Bone marrow aspirate smear · May-Grünwald-Giemsa stain · brightfield, 40× oil-immersion objective.
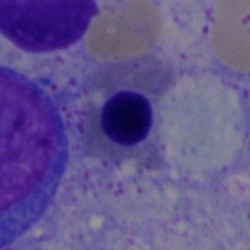

Specimen: bone marrow aspirate smear.
Classification: nucleated red blood cell.
Lineage: erythroid.